May-Grünwald-Giemsa stain; 250 by 250 pixels; bone marrow smear
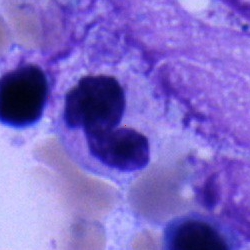
The cell type is neutrophil (band).